Bone marrow aspirate smear: 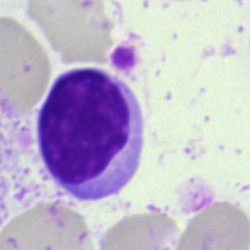

Q: What type of cell is this?
A: A lymphocyte.